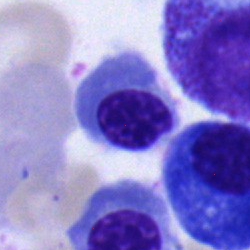 This is an erythroblast.